MGG-stained · brightfield, 40× oil-immersion objective · bone marrow aspirate smear
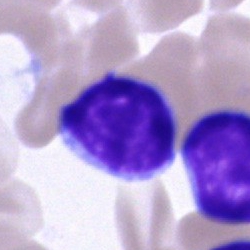This is a lymphocyte.